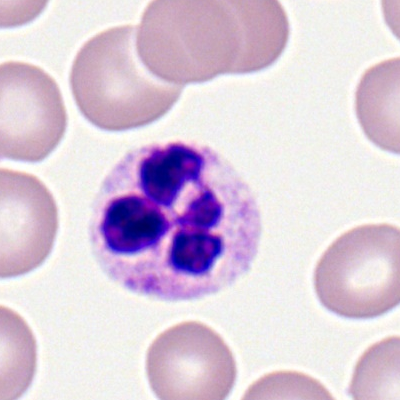 Neutrophil (segmented).